Field centered on one cell · bone marrow smear
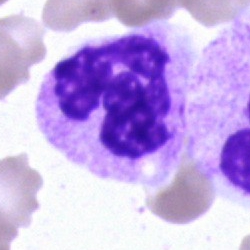

Impression — segmented neutrophil.